Bone marrow aspirate smear: 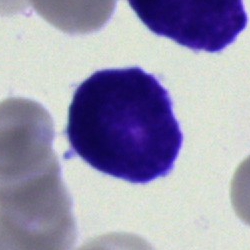
A blast.